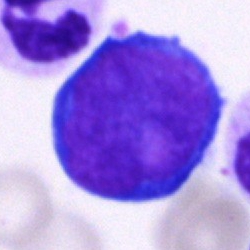

Bone marrow smear showing a pronormoblast.